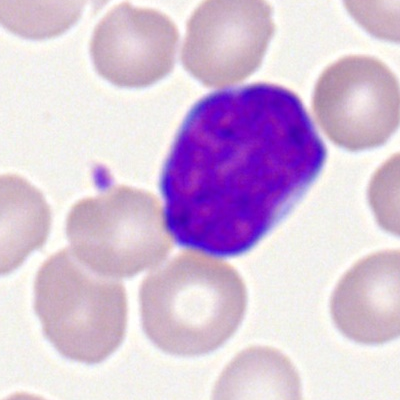 A myeloblast on a peripheral blood smear.